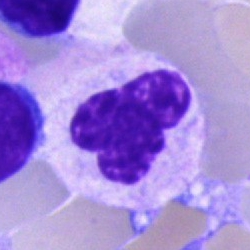 Q: Identify the cell.
A: A polymorphonuclear neutrophil.